Bone marrow smear:
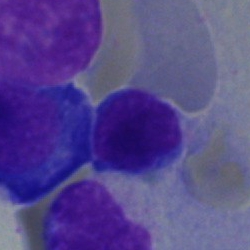
Morphology → lymphocyte.